Bone marrow aspirate smear — 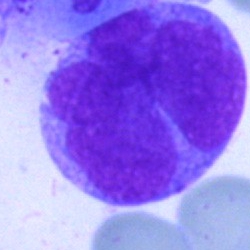
Q: What cell is this?
A: Blast.